Cropped around one cell · bone marrow smear · Pappenheim-stained:
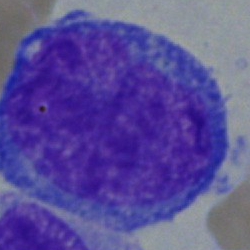Morphology consistent with a blast cell.